Cropped around one cell · bone marrow aspirate smear · Pappenheim-stained: 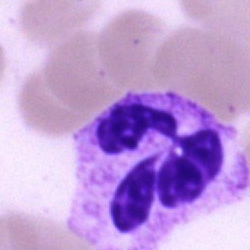Polymorphonuclear neutrophil.